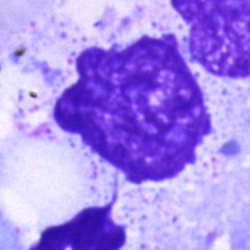

Single-cell crop from a bone marrow smear: artefact.